Bone marrow aspirate smear: 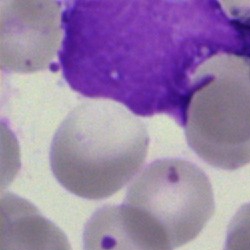Cell type = artifact.